Bone marrow aspirate smear; May-Grünwald-Giemsa stain; field centered on one cell.
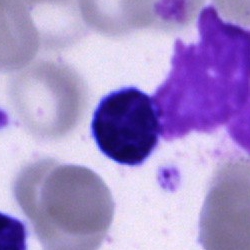 Classification — lymphocyte.